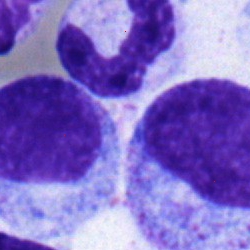
Morphology → neutrophil (segmented).